Bone marrow smear
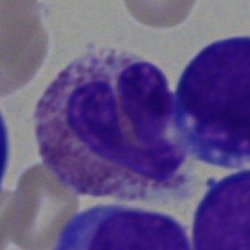 Specimen: bone marrow smear.
Classification: eosinophil.